Bone marrow smear: 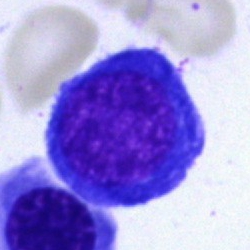 Specimen: bone marrow aspirate smear.
Morphological class: erythroblast.